Bone marrow aspirate smear — 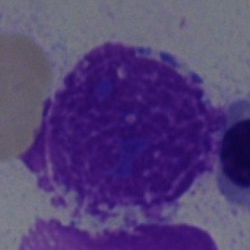 Morphological class: artefact.